Bone marrow aspirate smear
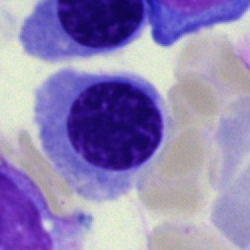

Q: Which cell type is shown here?
A: Erythroblast.